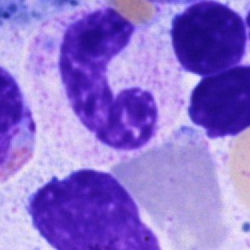Morphology → stab cell.